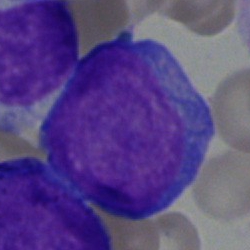

Q: What is shown here?
A: Blast.